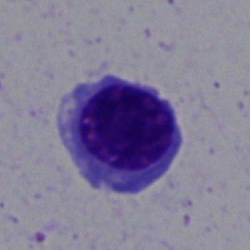{"cell_type": "nucleated red blood cell", "lineage": "erythroid"}